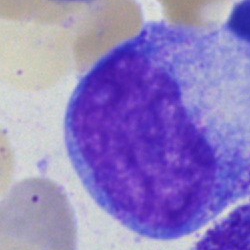Q: What cell is this?
A: Metamyelocyte.